Bone marrow aspirate smear. May-Grünwald-Giemsa/Pappenheim stain:
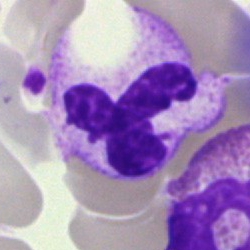{"cell_type": "segmented neutrophil", "lineage": "myeloid"}